Bone marrow aspirate smear — 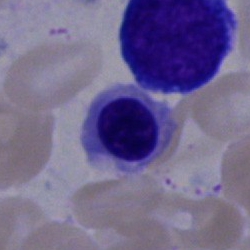Showing a nucleated red blood cell.